40× objective, oil immersion; bone marrow aspirate smear; 250×250 px: 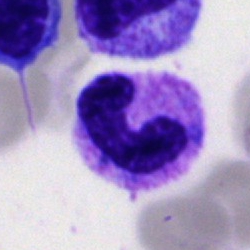 Specimen: bone marrow aspirate smear.
Cell: band-form neutrophil.